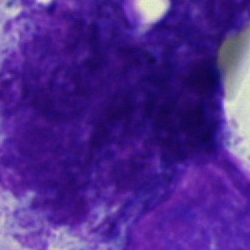Impression → artefact.